Cropped around one cell; bone marrow smear — 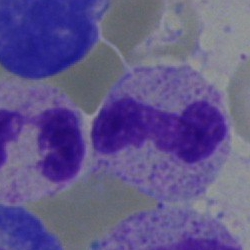 A neutrophil (segmented).